Bone marrow smear: 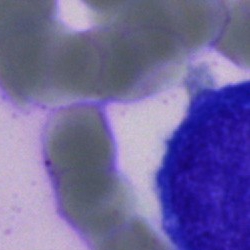
Specimen: bone marrow aspirate smear.
Morphological class: polymorphonuclear neutrophil.
Lineage: myeloid.